Bone marrow aspirate smear; 250×250:
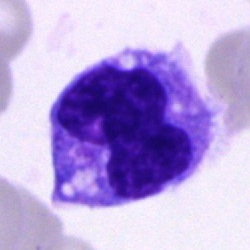

This is a monocyte.